Bone marrow smear.
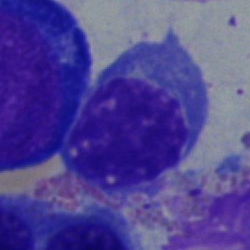

This is a myelocyte.